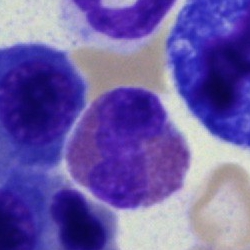Q: What is the morphological classification of this cell?
A: Eosinophil.